Bone marrow smear. May-Grünwald-Giemsa/Pappenheim stain — 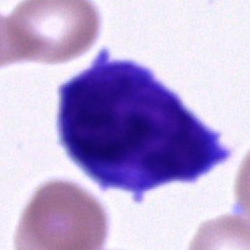{"cell_type": "unidentifiable cell"}